Single-cell crop. Bone marrow aspirate smear — 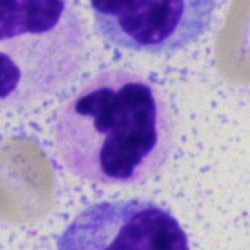Cell at the center identified as a polymorphonuclear neutrophil.